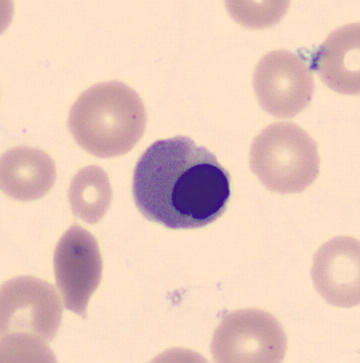
Image: Peripheral blood smear; May Grünwald-Giemsa stain; automated cell imaging (CellaVision DM96). Impression → normoblast.